Bone marrow smear
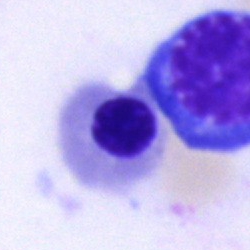 Classification — nucleated red blood cell.